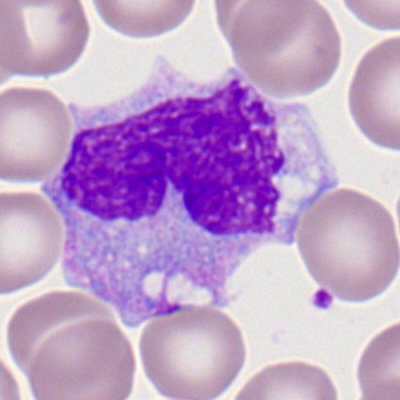Morphology — monocyte.